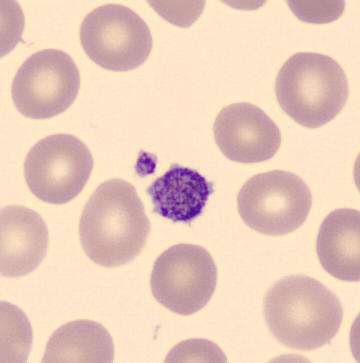 Q: What is shown here?
A: A thrombocyte.